Field centered on one cell; bone marrow aspirate smear.
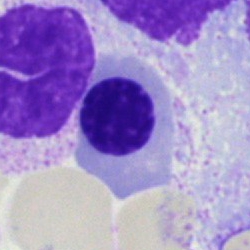
This is a nucleated red blood cell.